Single-cell crop · 250 by 250 pixels · bone marrow aspirate smear — 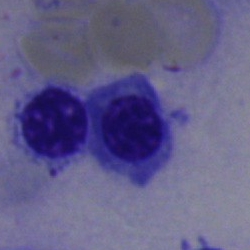Specimen: bone marrow aspirate smear.
Classification: nucleated red blood cell.